Bone marrow aspirate smear.
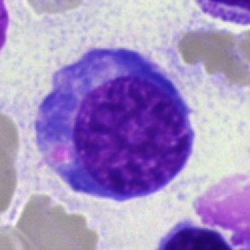

{"cell_type": "normoblast"}